250×250. Bone marrow aspirate smear. Cell of interest centered in the field: 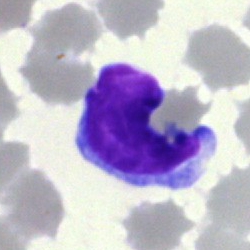
The cell shown is a lymphocyte.